Bone marrow smear — 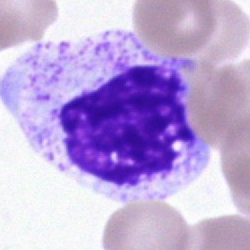 This is a myelocyte.